Image size 250×250. Bone marrow smear
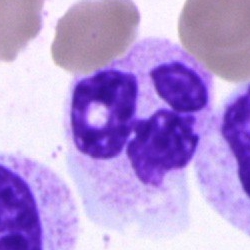 Impression → polymorphonuclear neutrophil.